Bone marrow smear: 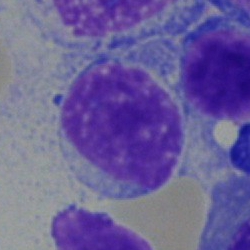Morphological class — lymphocyte.